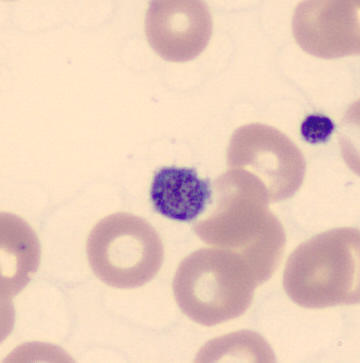Image: Peripheral blood film.

Platelet.